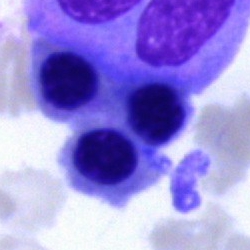

Bone marrow smear showing an erythroblast.